Bone marrow aspirate smear.
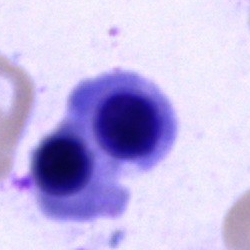

Cell at the center identified as an erythroblast.